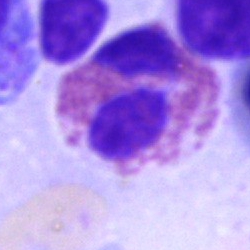This is an eosinophilic granulocyte.